Bone marrow smear. Cell of interest centered in the field — 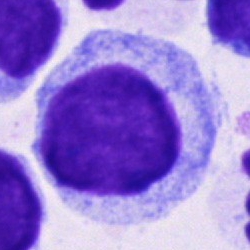

Showing a progranulocyte.